Peripheral blood film · 100× objective, oil immersion: 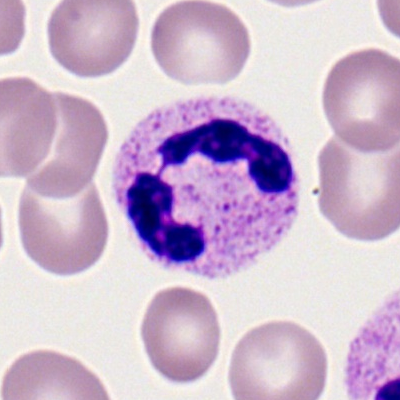 Morphology — neutrophil (segmented).